Brightfield, 40× oil-immersion objective; bone marrow aspirate smear: 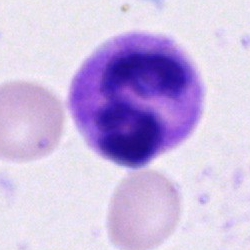 A segmented neutrophil.